250 by 250 pixels. Cropped around one cell. Bone marrow smear: 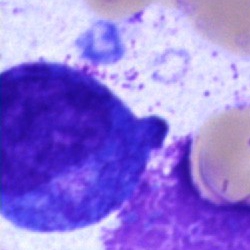
Cell at the center identified as a progranulocyte.